MGG-stained. 250 by 250 pixels. Bone marrow smear.
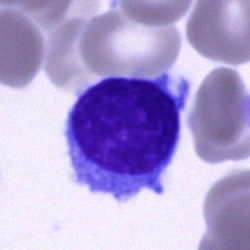
{"cell_type": "lymphocyte", "lineage": "lymphoid"}